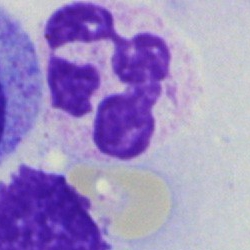 Specimen: bone marrow aspirate smear.
Morphological class: polymorphonuclear neutrophil.
Lineage: myeloid.